Bone marrow smear: 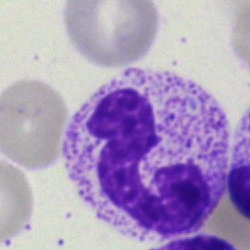

Morphological class: polymorphonuclear neutrophil.